Bone marrow smear; Pappenheim-stained.
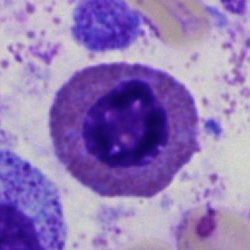
Classification: eosinophil.